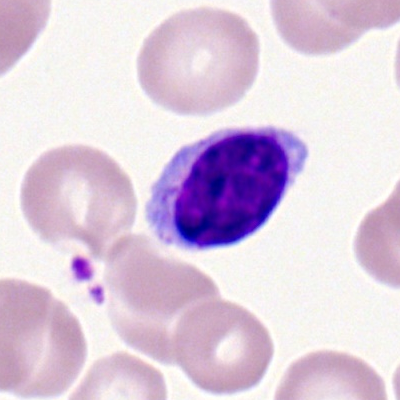A lymphocyte.